May-Grünwald-Giemsa stain. Bone marrow smear. 250×250.
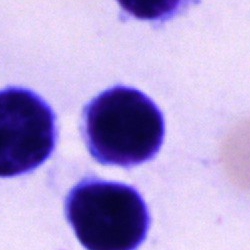

Q: What cell is this?
A: This is a lymphocyte.